Bone marrow smear
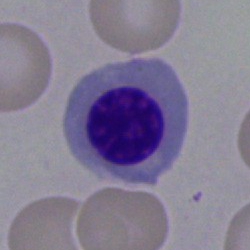Morphology consistent with a nucleated red cell.